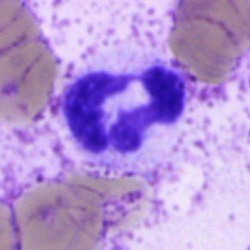

Single-cell crop from a bone marrow smear: polymorphonuclear neutrophil.